250×250 px · MGG-stained · bone marrow smear
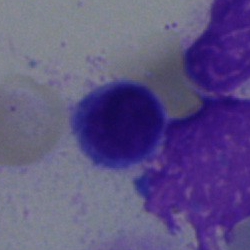 Morphological class = lymphocyte.